Bone marrow aspirate smear. 250×250. Pappenheim-stained:
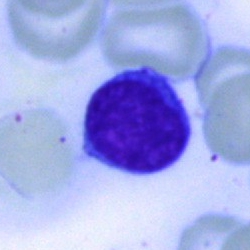Showing a lymphocyte.